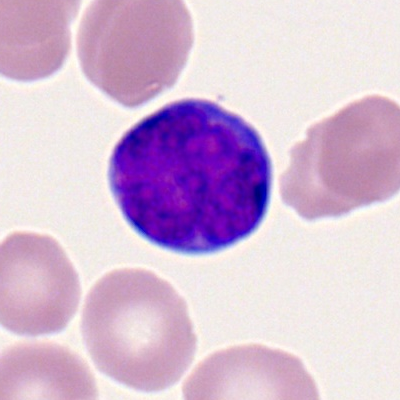The cell type is myeloid blast.